Bone marrow smear: 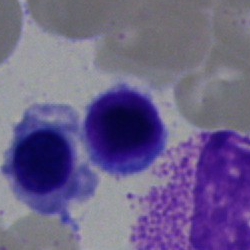
A lymphocyte.